Bone marrow smear · field centered on one cell · brightfield microscopy, 40× oil immersion — 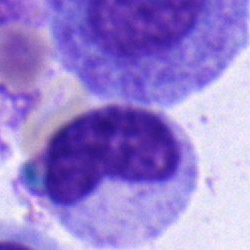Impression → metamyelocyte.